Bone marrow smear
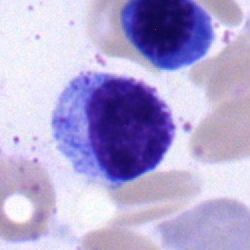

Impression — myelocyte.